Cropped around one cell · Pappenheim-stained · bone marrow aspirate smear — 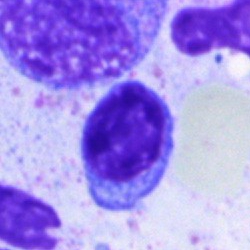 Cell at the center identified as a lymphocyte.